Peripheral blood smear
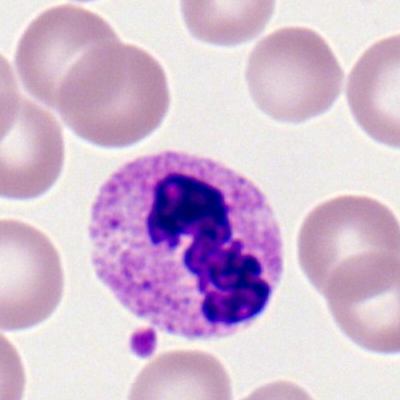
Cell type: polymorphonuclear neutrophil.